Bone marrow aspirate smear:
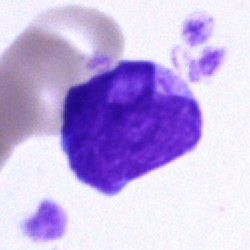
{"cell_type": "blast cell"}